Bone marrow aspirate smear. Brightfield microscopy, 40× oil immersion: 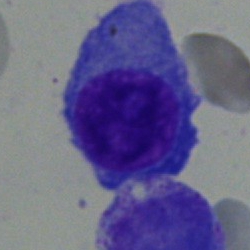
Q: What cell is this?
A: It is a plasmacyte.